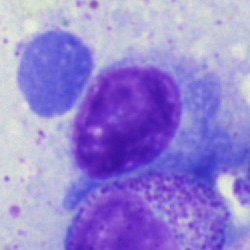 Impression → plasmacyte.